Bone marrow aspirate smear: 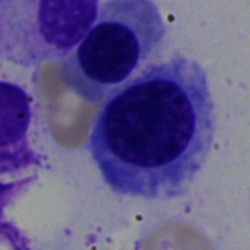 Specimen: bone marrow aspirate smear.
Classification: nucleated red blood cell.
Lineage: erythroid.